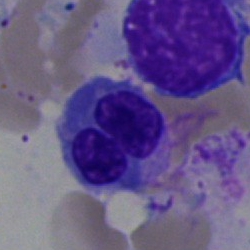
Nucleated red blood cell.